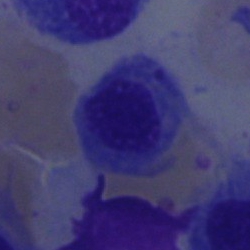

Bone marrow smear showing an erythroblast.